Bone marrow smear; cropped around one cell
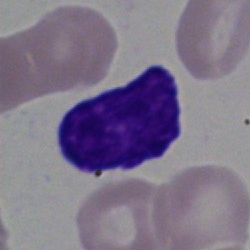
Q: What is the morphological classification of this cell?
A: Blast.